Bone marrow aspirate smear · May-Grünwald-Giemsa stain:
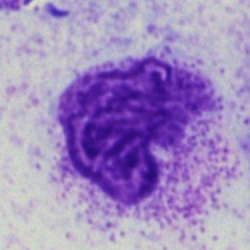

Cell type = artefact.